Image size 250×250 · May-Grünwald-Giemsa/Pappenheim stain · bone marrow aspirate smear
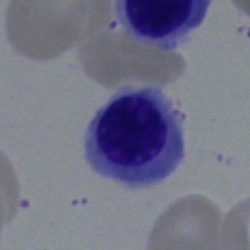

A normoblast.